Bone marrow smear; 250×250 px
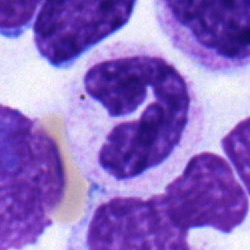
Showing a polymorphonuclear neutrophil.